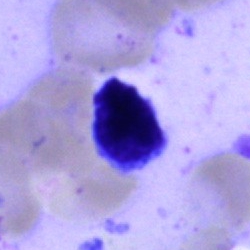

Specimen: bone marrow smear.
Cell type: lymphocyte.
Lineage: lymphoid.